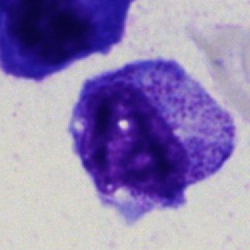

Myelocyte.